Bone marrow smear: 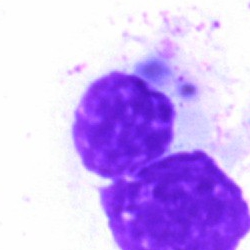
Cell type — artefact.